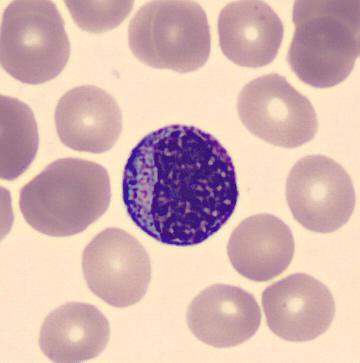Morphology consistent with a myelocyte.
Preparation: Cell of interest centered in the field. Peripheral blood film.